Bone marrow aspirate smear — 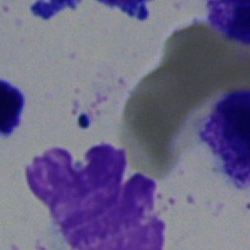

Cell at the center identified as an artifact.